Bone marrow smear: 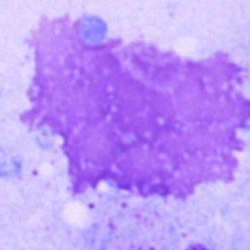 Classification: artefact.